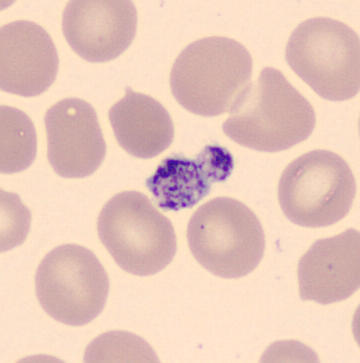
This is a platelet (thrombocyte).